Bone marrow aspirate smear · brightfield microscopy, 40× oil immersion.
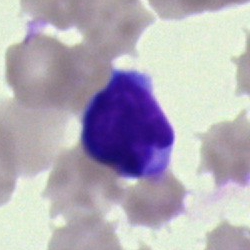The cell is artifact.